40× oil immersion · bone marrow aspirate smear · 250×250.
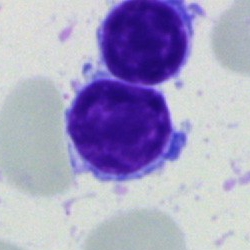Morphology consistent with a lymphocyte.